Bone marrow aspirate smear:
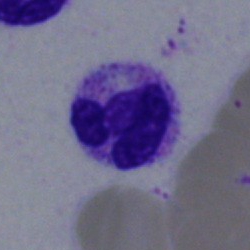 Cell type: polymorphonuclear neutrophil.